Bone marrow smear — 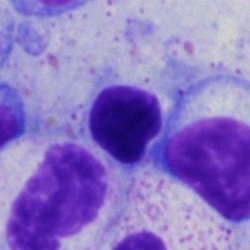Specimen: bone marrow smear.
Classification: artifact.